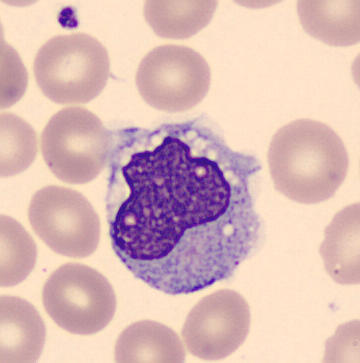
Image: Peripheral blood film · imaged on a CellaVision DM96 analyser. The cell type is monocyte.